Bone marrow smear.
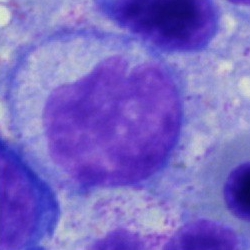 Impression → monocyte.